Bone marrow smear
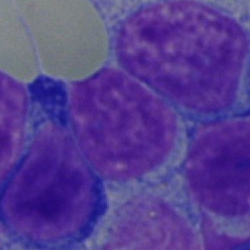Classification = lymphocyte.